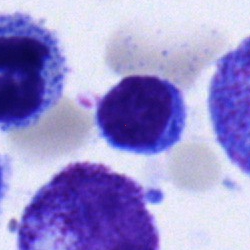
Lymphocyte.